Bone marrow smear — 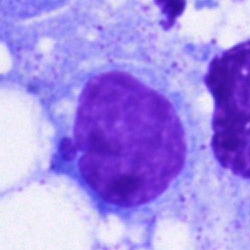{"cell_type": "blast"}